250×250 · bone marrow aspirate smear:
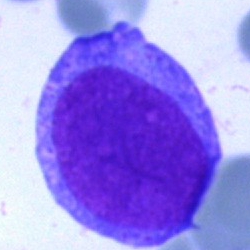
Q: Which cell type is shown here?
A: This is a blast cell.